MGG-stained; bone marrow smear:
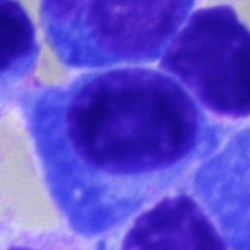Impression → plasma cell.